Bone marrow smear. May-Grünwald-Giemsa stain: 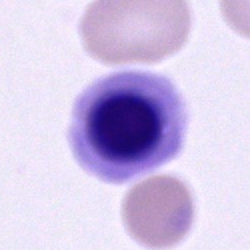 Q: What is the morphological classification of this cell?
A: Normoblast.